Bone marrow smear:
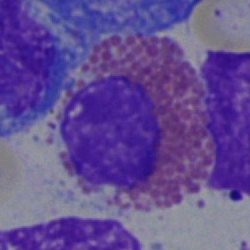

This is an eosinophil.